40× oil immersion · bone marrow aspirate smear:
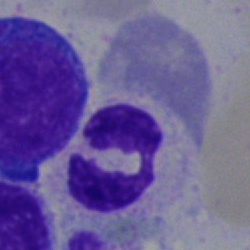
Cell = segmented neutrophil.